Bone marrow aspirate smear: 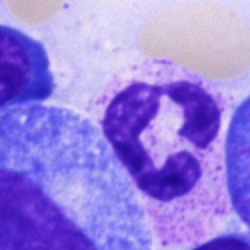

Morphology consistent with a polymorphonuclear neutrophil.